Bone marrow aspirate smear; brightfield, 40× oil-immersion objective:
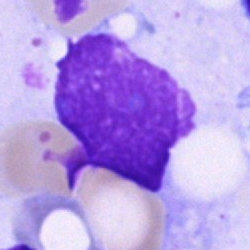 Morphological class — artefact.